Bone marrow smear.
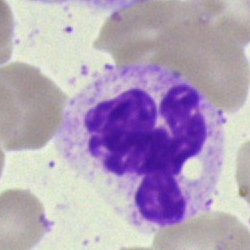Specimen: bone marrow smear.
Classification: polymorphonuclear neutrophil.
Lineage: myeloid.